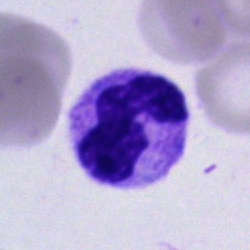

Morphology → segmented neutrophil.